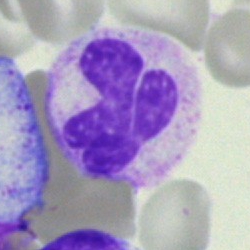 A neutrophil (segmented) on a bone marrow smear.